Bone marrow smear: 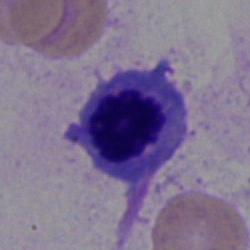Specimen: bone marrow smear.
Morphological class: nucleated red cell.
Lineage: erythroid.